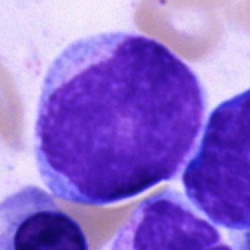
Impression — blast.